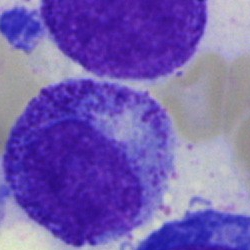

Single-cell crop from a bone marrow smear: progranulocyte.